Image size 250×250; bone marrow aspirate smear: 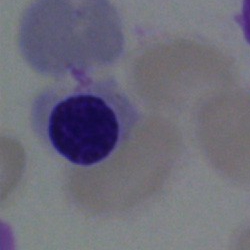
{"cell_type": "normoblast"}